Bone marrow smear · May-Grünwald-Giemsa stain · single-cell crop — 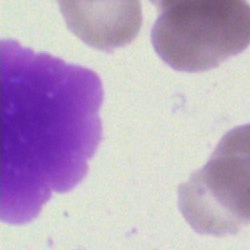Q: What is shown here?
A: It is an artefact.